Field centered on one cell; bone marrow smear; 40× objective, oil immersion.
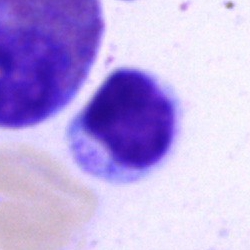

This is a lymphocyte.